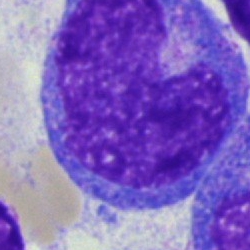 Specimen: bone marrow aspirate smear.
Morphological class: promyelocyte.